Bone marrow smear
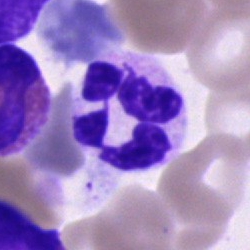 Specimen: bone marrow smear.
Morphological class: polymorphonuclear neutrophil.